Bone marrow smear — 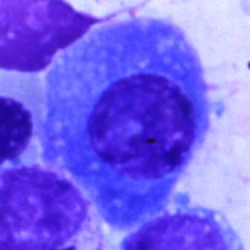
A plasma cell.